Bone marrow aspirate smear.
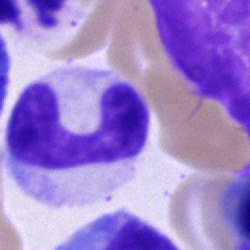

The cell shown is a band neutrophil.